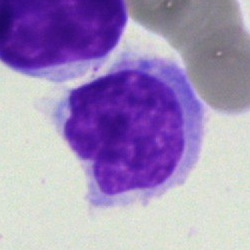A monocyte.